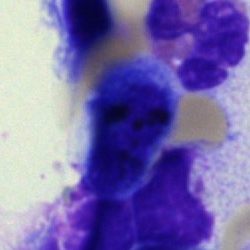
Cell — artefact.